Bone marrow aspirate smear.
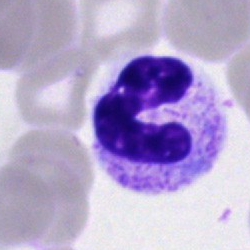

Q: What is shown here?
A: Band neutrophil.